Bone marrow smear:
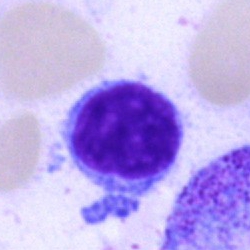{"cell_type": "plasma cell", "lineage": "lymphoid"}